Peripheral blood film; Romanowsky-type stain; 400×400:
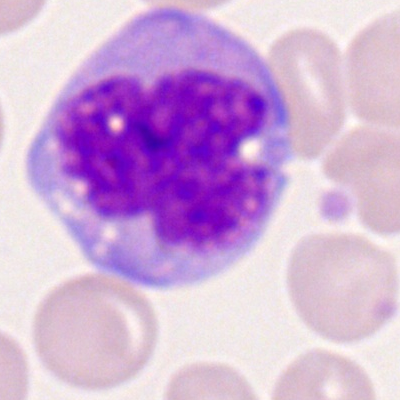

Q: What type of cell is this?
A: It is a monocyte.